Bone marrow smear:
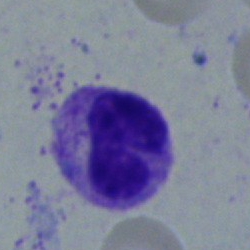
Impression — band-form neutrophil.